Bone marrow smear — 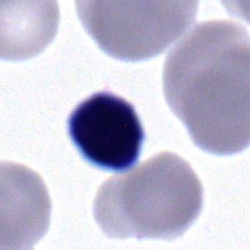{"cell_type": "lymphocyte"}